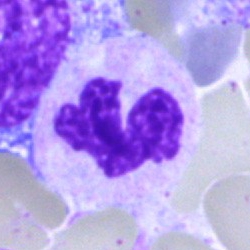
Cell at the center identified as a neutrophil (segmented).